May-Grünwald-Giemsa stain · bone marrow smear
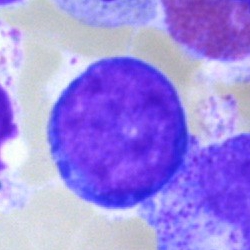Classification = proerythroblast.